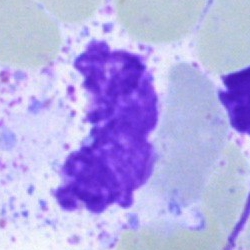

Morphology — artifact.